May-Grünwald-Giemsa stain · image size 250×250 · bone marrow smear:
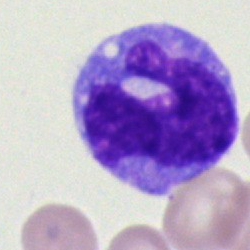
This is a monocyte.